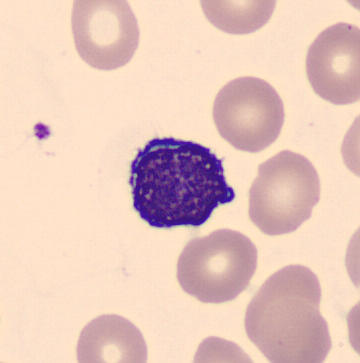 Impression → lymphocyte. Peripheral blood film.